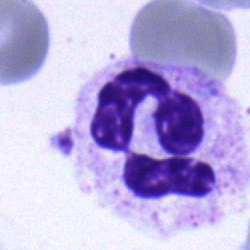
Morphological class — segmented neutrophil.